Bone marrow smear; May-Grünwald-Giemsa stain.
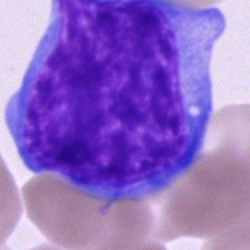

Q: Which cell type is shown here?
A: It is a blast.